Bone marrow smear.
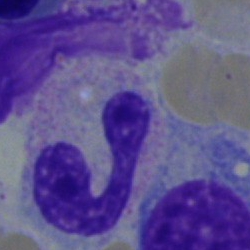

The morphological class is neutrophil (band).